Bone marrow smear: 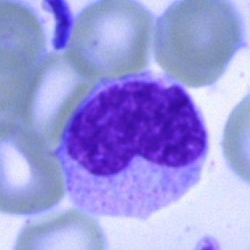 The cell shown is a metamyelocyte.